Bone marrow smear · 40× objective, oil immersion · Pappenheim-stained: 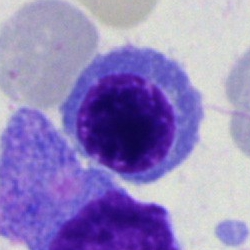 Impression — nucleated red blood cell.